Bone marrow smear.
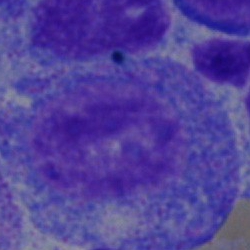 Specimen: bone marrow aspirate smear.
Cell: progranulocyte.